Bone marrow smear. May-Grünwald-Giemsa stain. Cropped around one cell.
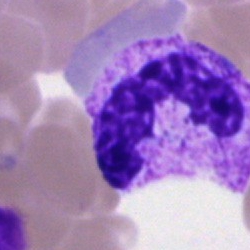Morphology — stab cell.